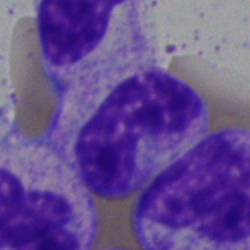

Q: Identify the cell.
A: Neutrophil (band).